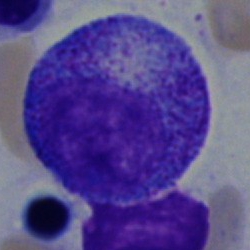

The classification is progranulocyte.